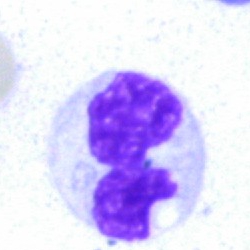 Morphology → neutrophil (segmented).